Peripheral blood film; cell of interest centered in the field:
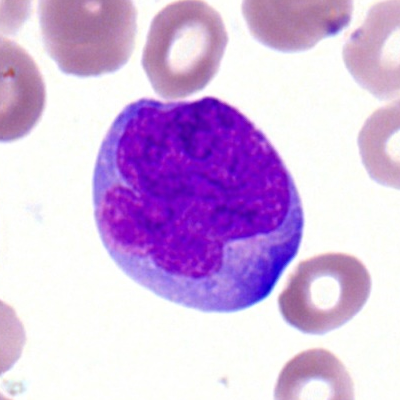 Showing a myeloid blast.